Bone marrow aspirate smear:
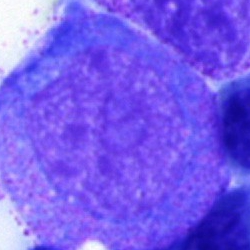

Q: What is shown here?
A: This is a promyelocyte.